Brightfield microscopy, 40× oil immersion. Bone marrow smear
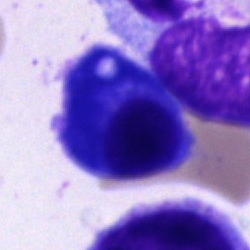

Q: What is the morphological classification of this cell?
A: Plasmacyte.